Bone marrow smear.
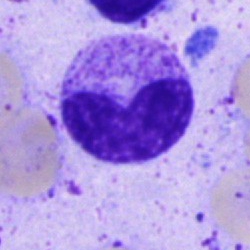

The classification is metamyelocyte.